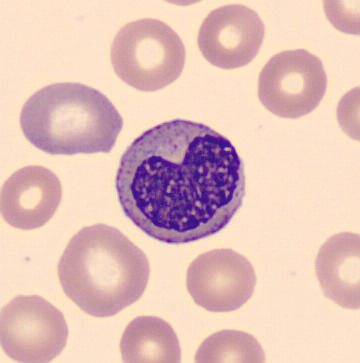Specimen: peripheral blood film.
Morphological class: metamyelocyte.
Lineage: myeloid.
May-Grünwald-Giemsa-stained; single-cell crop.